Peripheral blood film
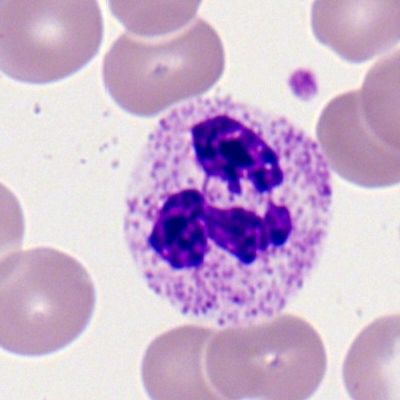 Specimen: peripheral blood film.
Classification: polymorphonuclear neutrophil.